Bone marrow aspirate smear; single-cell crop: 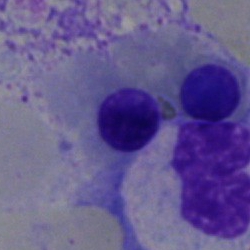The cell type is erythroblast.